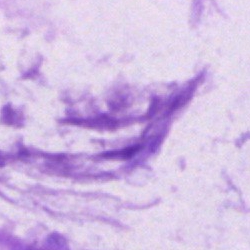
Q: What is shown here?
A: This is an artefact.